Field centered on one cell. Bone marrow smear:
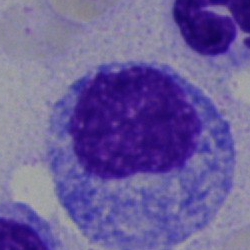

A promyelocyte.